Bone marrow smear; May-Grünwald-Giemsa stain
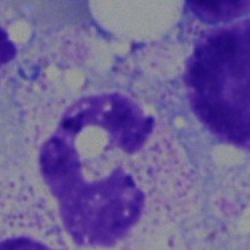

Showing a neutrophil (segmented).